Bone marrow aspirate smear: 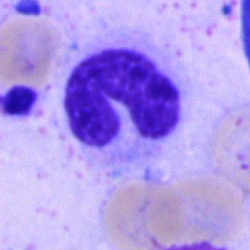 Cell type = stab cell.